Bone marrow smear: 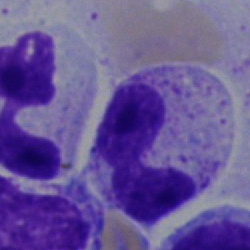The cell type is polymorphonuclear neutrophil.